Peripheral blood film · May-Grünwald-Giemsa-stained · single-cell crop — 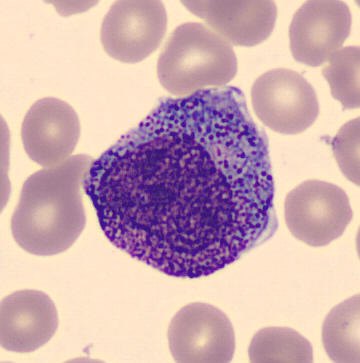 Impression — progranulocyte.